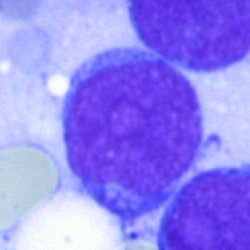 Morphological class: blast.